Bone marrow aspirate smear — 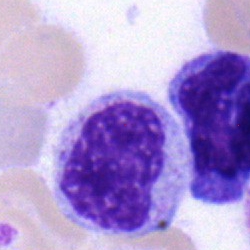Cell type = metamyelocyte.